Cell of interest centered in the field; image size 250×250; bone marrow aspirate smear
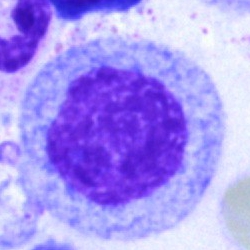
The cell shown is a promyelocyte.